Bone marrow smear
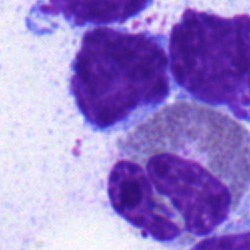 The cell is lymphocyte.